Bone marrow smear:
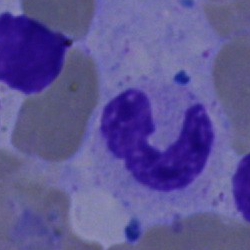

A neutrophil (segmented).